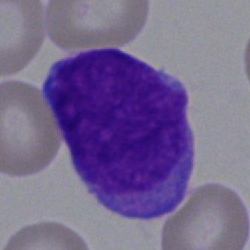

Morphological class: blast.